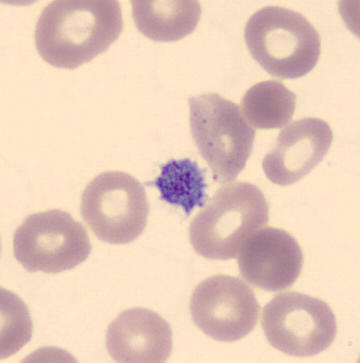CellaVision DM96 digital cell image · peripheral blood film.

Impression — platelet (thrombocyte).